Bone marrow aspirate smear.
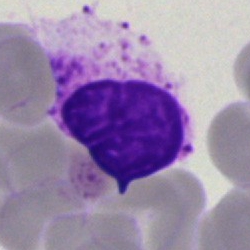 {"cell_type": "artifact"}